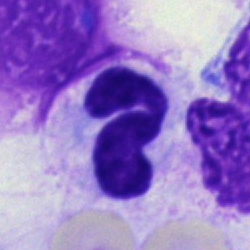 Specimen: bone marrow aspirate smear.
Cell: neutrophil (segmented).